Bone marrow smear — 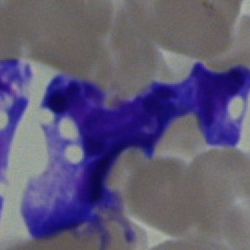 A blast cell.